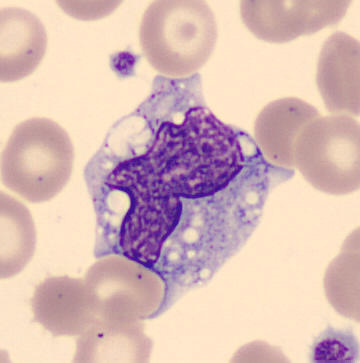
Image: Peripheral blood smear.
{"cell_type": "monocyte", "lineage": "myeloid"}